Brightfield, 40× oil-immersion objective · bone marrow smear:
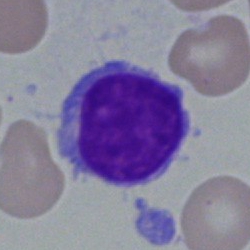
Morphology consistent with a lymphocyte.